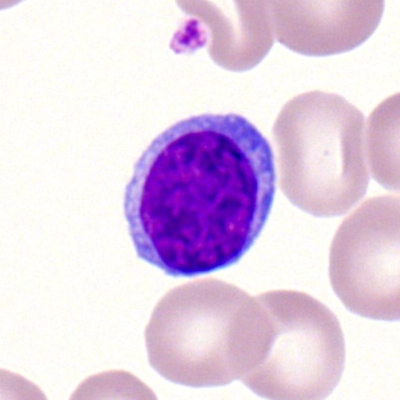

Peripheral blood film, cell at the center — lymphocyte.